100× oil immersion, 14.14 px/µm. Romanowsky-stained. Peripheral blood smear: 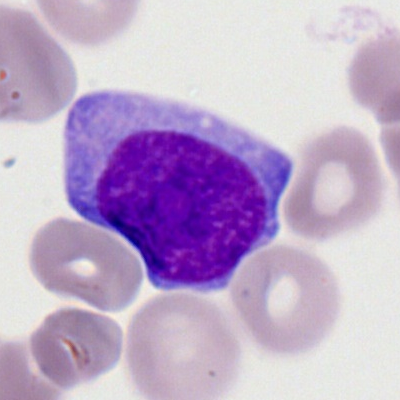 Myeloblast.